Bone marrow smear; MGG-stained: 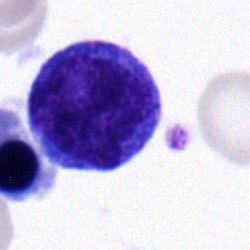Morphological class: monocyte.